Bone marrow aspirate smear; field centered on one cell: 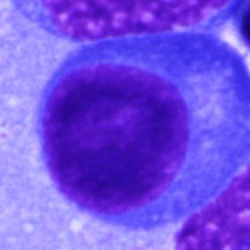

The cell type is plasmacyte.